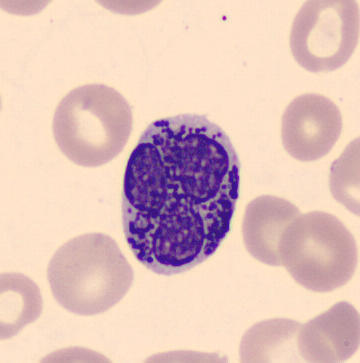The classification is basophilic granulocyte.

Peripheral blood smear.